Field centered on one cell · bone marrow aspirate smear
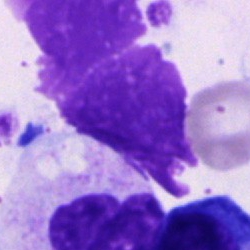 {"cell_type": "artefact"}